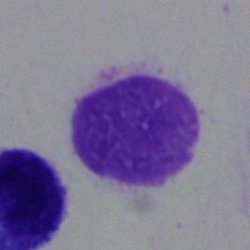Q: What is shown here?
A: This is an artifact.